Bone marrow smear.
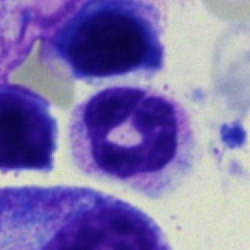 Cell at the center identified as a polymorphonuclear neutrophil.